Bone marrow smear.
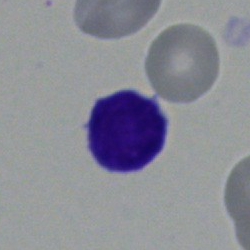Morphology → lymphocyte.